MGG-stained · bone marrow smear.
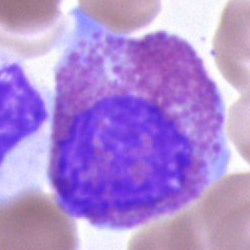

Q: What is shown here?
A: Eosinophil.